250×250 px. Bone marrow smear. 40× objective, oil immersion:
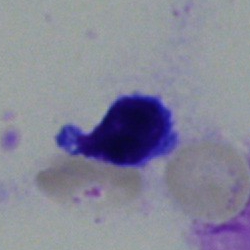Morphology consistent with a lymphocyte.